Peripheral blood film — 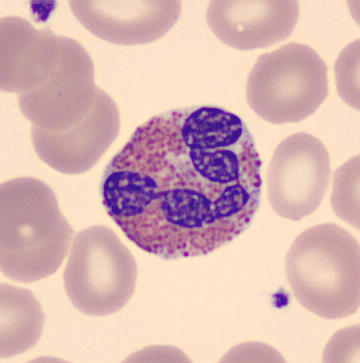
Q: What type of cell is this?
A: Eosinophilic granulocyte.